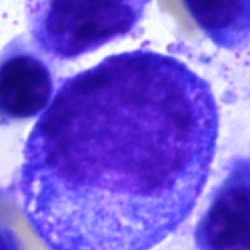

Classification = promyelocyte.